Bone marrow aspirate smear; 40× oil immersion:
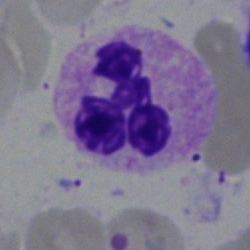 Showing a polymorphonuclear neutrophil.